40× objective, oil immersion. Bone marrow aspirate smear: 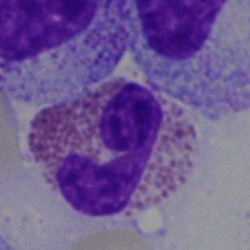

Q: Identify the cell.
A: Eosinophilic granulocyte.